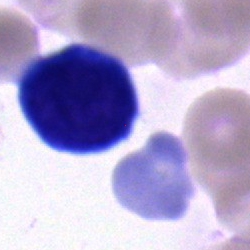

Specimen: bone marrow aspirate smear.
Classification: blast.